Bone marrow aspirate smear
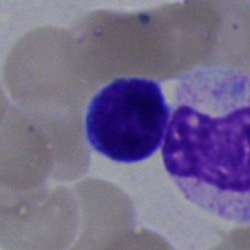
The classification is lymphocyte.